Bone marrow smear
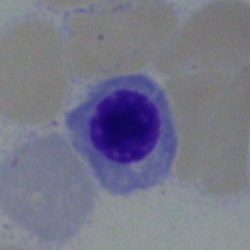
Cell at the center identified as an erythroblast.